Bone marrow aspirate smear · 40× objective, oil immersion:
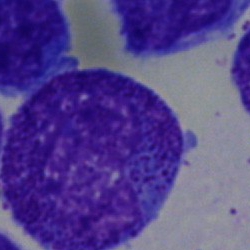Cell type: promyelocyte.